Peripheral blood film: 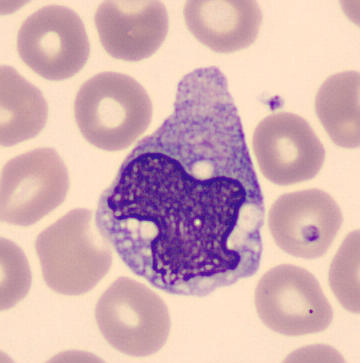

Q: What is shown here?
A: A monocyte.